250×250. Cropped around one cell. Bone marrow smear.
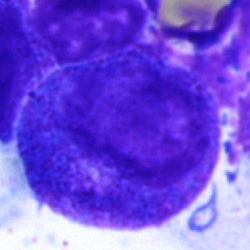
A progranulocyte.